Bone marrow aspirate smear; MGG-stained: 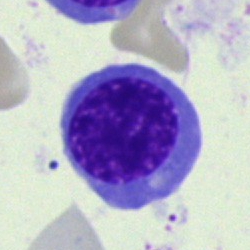Morphology consistent with a nucleated red blood cell.